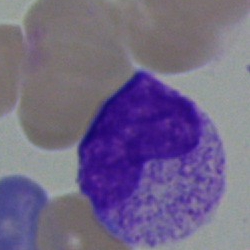

Morphology → metamyelocyte.